Bone marrow aspirate smear:
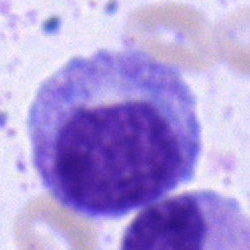The classification is myelocyte.